Image size 250×250. Bone marrow aspirate smear.
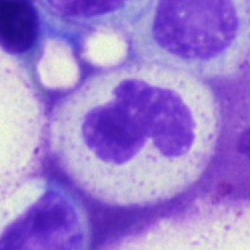
Classification: segmented neutrophil.